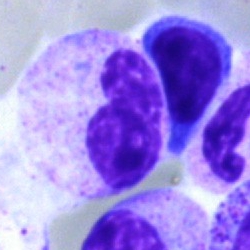

{"cell_type": "neutrophil (band)"}